Bone marrow smear; image size 250×250:
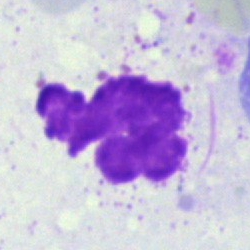

Morphological class = artefact.